Bone marrow aspirate smear: 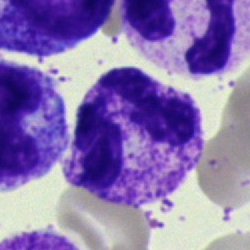
Polymorphonuclear neutrophil.